Single-cell crop. Bone marrow smear. Image size 250×250.
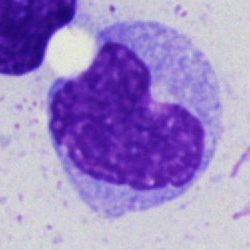
The cell type is monocyte.